Bone marrow smear. Field centered on one cell: 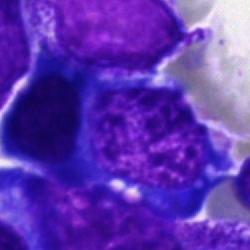
Showing a nucleated red blood cell.